Bone marrow smear
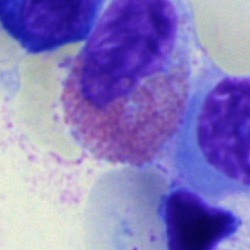
Cell at the center identified as an eosinophilic granulocyte.